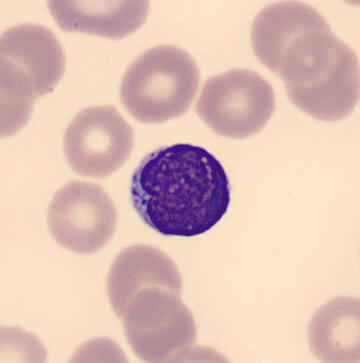Classification = lymphocyte.